Pappenheim-stained; bone marrow smear; brightfield microscopy, 40× oil immersion — 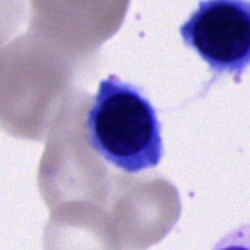 {"cell_type": "nucleated red blood cell", "lineage": "erythroid"}